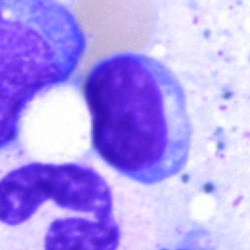 Lymphocyte.